Bone marrow smear. May-Grünwald-Giemsa/Pappenheim stain
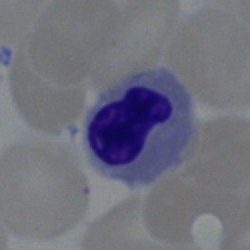

Cell at the center identified as a normoblast.